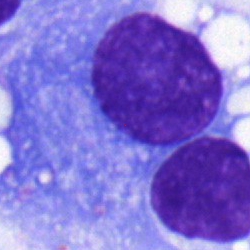Q: What type of cell is this?
A: This is a plasmacyte.